Bone marrow smear: 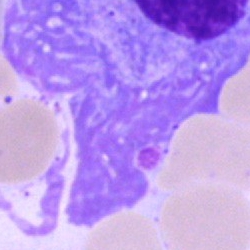

This is a plasma cell.